250×250. Bone marrow smear. MGG-stained
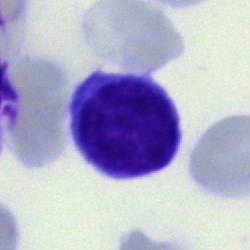
Classification — lymphocyte.